Bone marrow aspirate smear · brightfield microscopy, 40× oil immersion · May-Grünwald-Giemsa/Pappenheim stain.
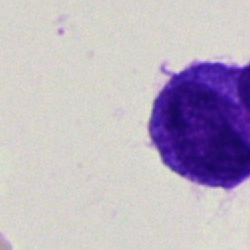 The cell shown is a blast.